Bone marrow aspirate smear:
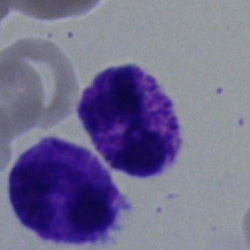
Specimen: bone marrow aspirate smear.
Cell type: neutrophil (segmented).
Lineage: myeloid.